Peripheral blood film
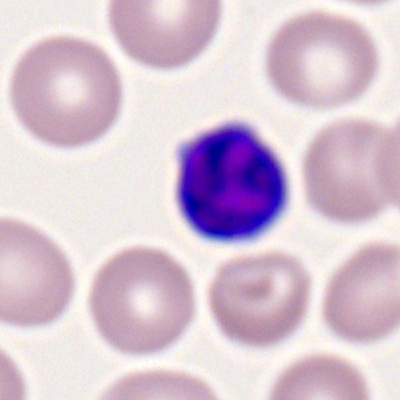
A typical lymphocyte.